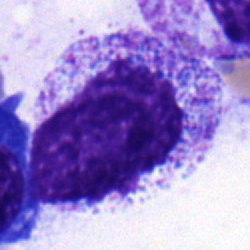 Specimen: bone marrow aspirate smear.
Classification: myelocyte.
Lineage: myeloid.